Bone marrow smear — 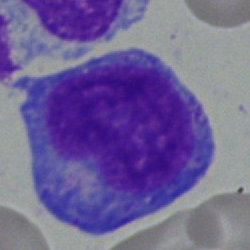Q: What cell is this?
A: A blast.